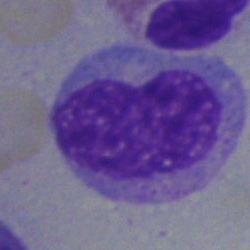
Showing a monocyte.